Bone marrow smear; 250 by 250 pixels: 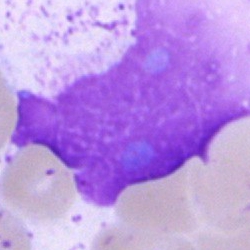Specimen: bone marrow aspirate smear.
Cell: artifact.